Brightfield, 40× oil-immersion objective. Bone marrow aspirate smear. 250×250.
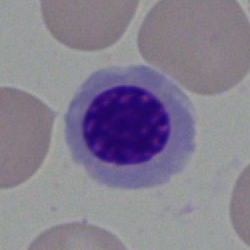A nucleated red blood cell.